Bone marrow smear — 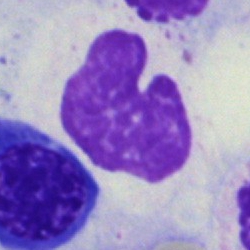
Q: What is shown here?
A: It is an artefact.